Bone marrow aspirate smear · MGG-stained · cell of interest centered in the field
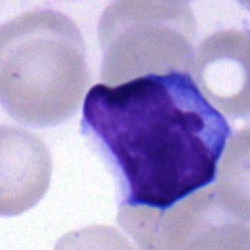 Morphology consistent with a lymphocyte.